Bone marrow smear. Brightfield microscopy, 40× oil immersion.
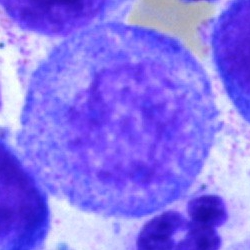
Morphology consistent with a promyelocyte.